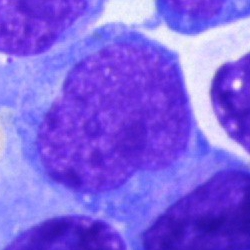 Cell type — blast.